400×400. Peripheral blood film — 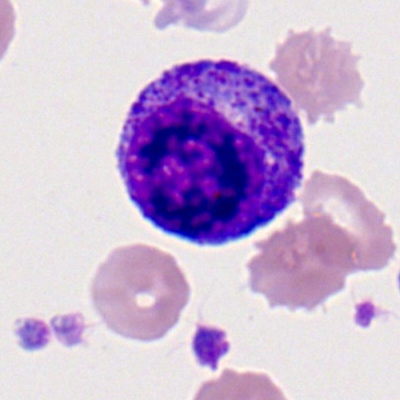

Promyelocyte.